MGG-stained; bone marrow smear:
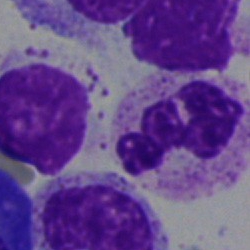 Classification — polymorphonuclear neutrophil.